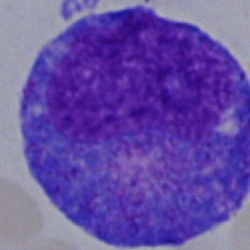
Progranulocyte.